Bone marrow smear — 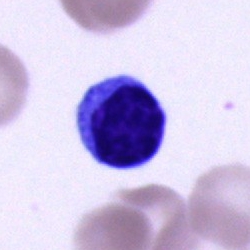

Cell at the center identified as a lymphocyte.